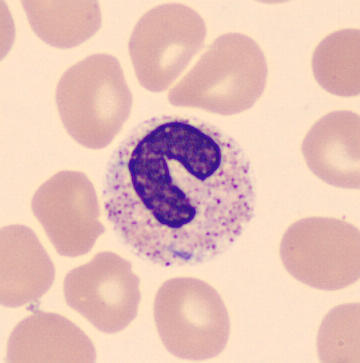 Specimen: peripheral blood film.
Cell: neutrophil (band).
Lineage: myeloid.